Pappenheim-stained. Bone marrow smear: 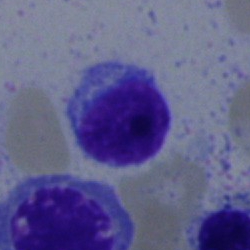
Specimen: bone marrow aspirate smear.
Cell: lymphocyte.